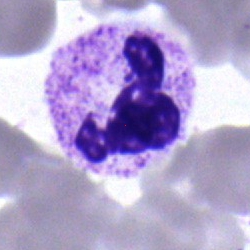

Classification — polymorphonuclear neutrophil.